Bone marrow smear:
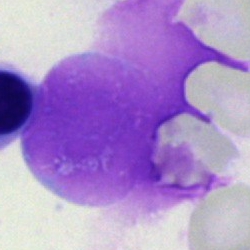
Morphological class — artefact.